Bone marrow aspirate smear: 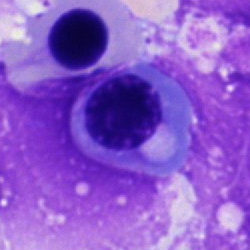

This is a nucleated red blood cell.